Image size 250×250. Bone marrow aspirate smear
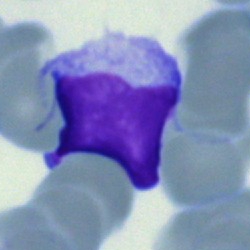

Morphological class: lymphocyte.